Bone marrow smear — 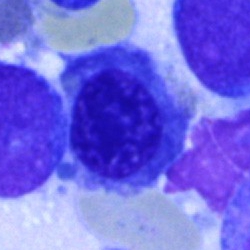
Cell — nucleated red blood cell.